Field centered on one cell; bone marrow smear; 250×250 — 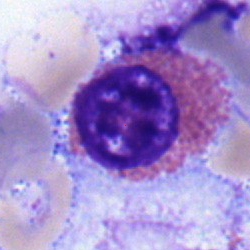
The cell shown is an eosinophilic granulocyte.